Bone marrow smear.
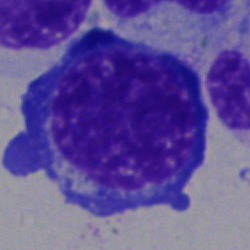 Showing a nucleated red cell.